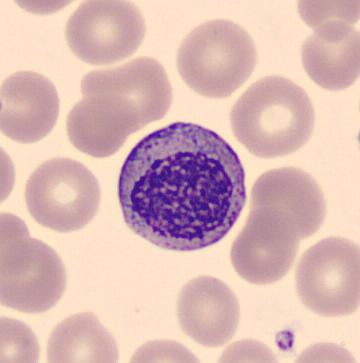 Acquisition: Peripheral blood smear.
Cell at the center identified as a myelocyte.